MGG-stained. 40× oil immersion. Bone marrow aspirate smear
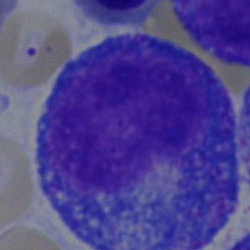

Cell at the center identified as a promyelocyte.